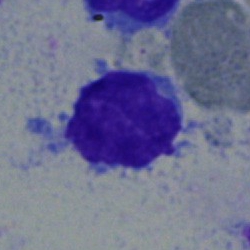

Q: What type of cell is this?
A: This is a lymphocyte.